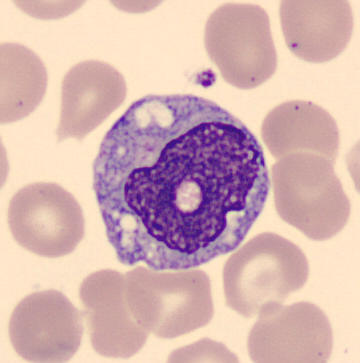 Preparation: MGG stain. Peripheral blood smear. CellaVision DM96.

Impression → monocyte.